Bone marrow aspirate smear:
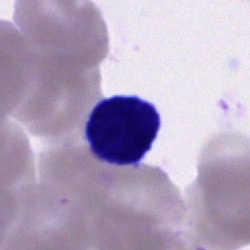

Q: What cell is this?
A: This is a lymphocyte.